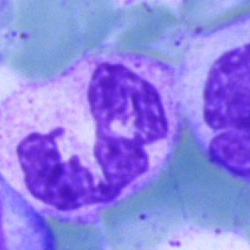
Morphology — segmented neutrophil.